Peripheral blood film — 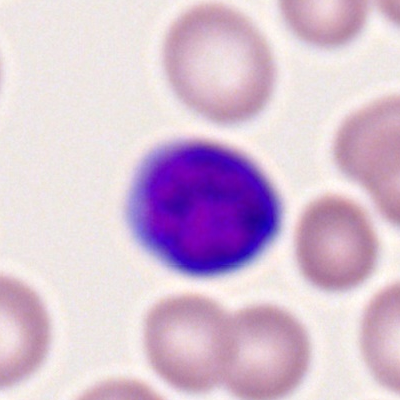
{"cell_type": "typical lymphocyte", "lineage": "lymphoid"}